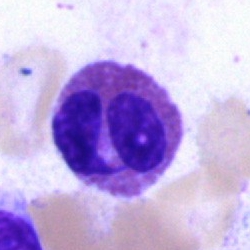
Specimen: bone marrow aspirate smear.
Cell: eosinophilic granulocyte.
Lineage: myeloid.